Bone marrow smear
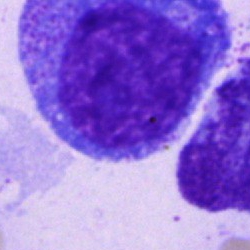Cell at the center identified as a progranulocyte.